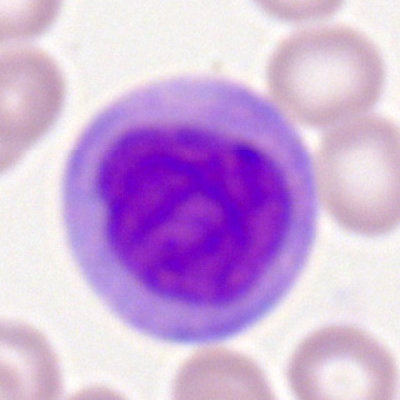Peripheral blood smear showing a monocyte.